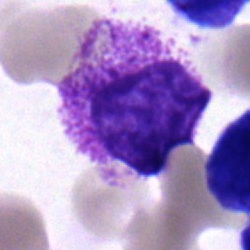 Classification — blast.